Peripheral blood film
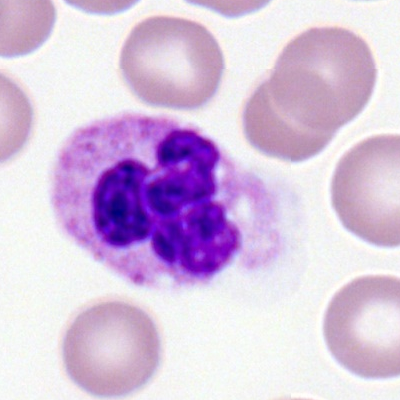
The cell shown is a segmented neutrophil.